40× oil immersion; bone marrow aspirate smear: 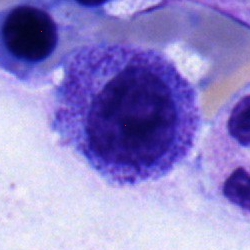
Cell: myelocyte.